250×250 px; May-Grünwald-Giemsa/Pappenheim stain; bone marrow smear
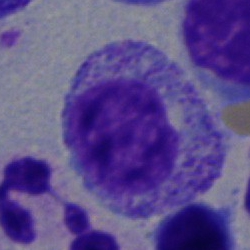
Cell: myelocyte.